Bone marrow aspirate smear: 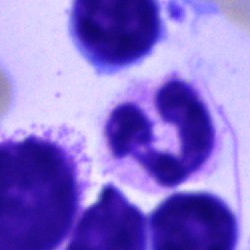 Cell at the center identified as a neutrophil (segmented).